Bone marrow aspirate smear.
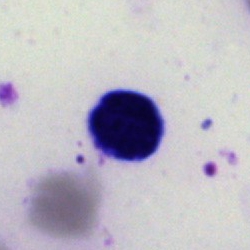
Specimen: bone marrow smear.
Classification: artefact.